Bone marrow smear:
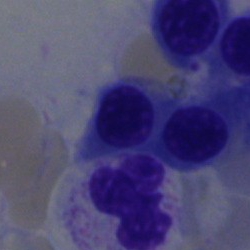Cell at the center identified as an erythroblast.